Bone marrow aspirate smear: 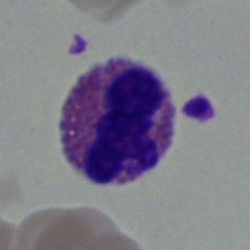

This is a polymorphonuclear neutrophil.